Cropped around one cell; Romanowsky-stained; peripheral blood film: 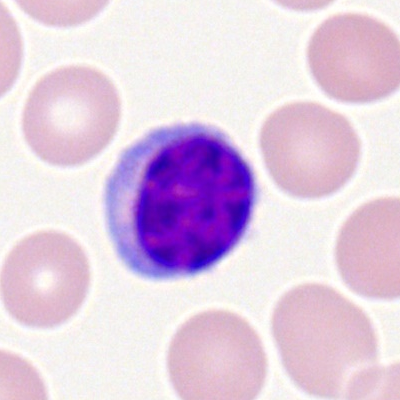

Q: Which cell type is shown here?
A: It is a lymphocyte.